40× oil immersion; bone marrow aspirate smear
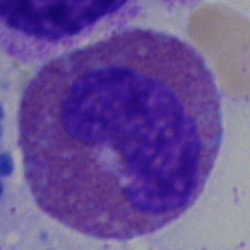 Specimen: bone marrow aspirate smear.
Classification: eosinophilic granulocyte.